Peripheral blood smear: 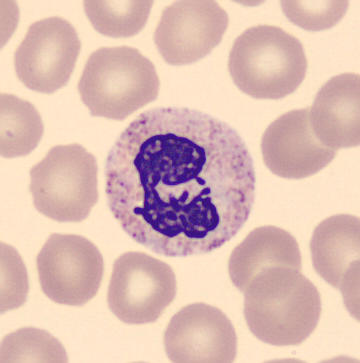

Showing a segmented neutrophil.